Bone marrow smear: 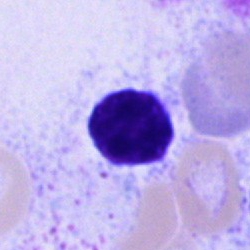

Lymphocyte.